250 by 250 pixels · bone marrow smear · cropped around one cell:
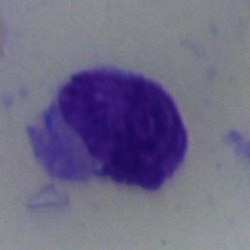This is a hairy cell.